Bone marrow smear:
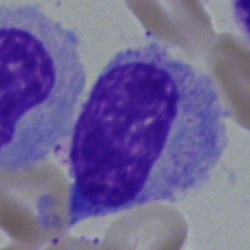Q: What is the morphological classification of this cell?
A: This is a myelocyte.